Bone marrow aspirate smear:
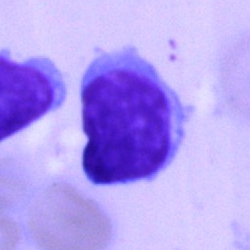 {"cell_type": "lymphocyte", "lineage": "lymphoid"}